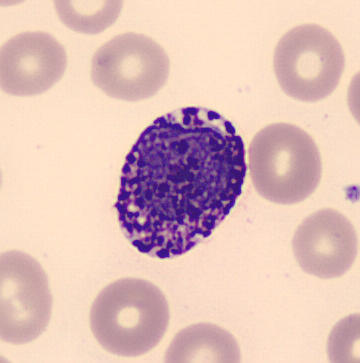
Classification = basophil.

Image: Peripheral blood film.